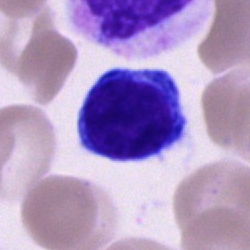

Q: What is shown here?
A: This is a lymphocyte.